Cell of interest centered in the field; bone marrow aspirate smear — 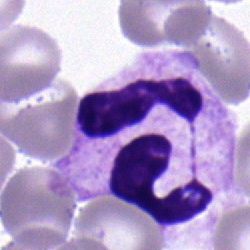The classification is neutrophil (segmented).